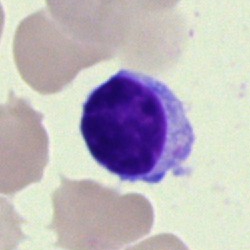
Morphology — lymphocyte.